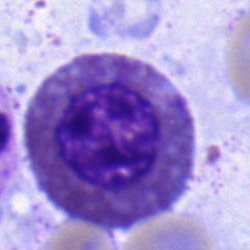Showing an eosinophilic granulocyte.